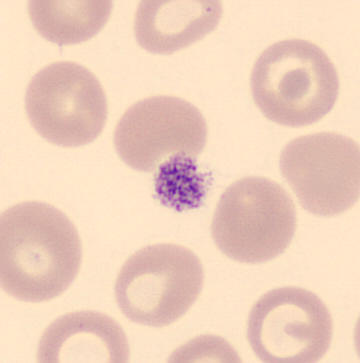 Q: What is this?
A: Platelet.
Acquisition: Peripheral blood film.